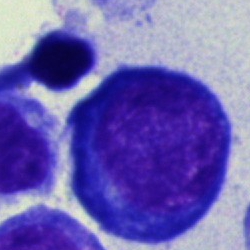 Cell = pronormoblast.